May-Grünwald-Giemsa/Pappenheim stain. Bone marrow aspirate smear:
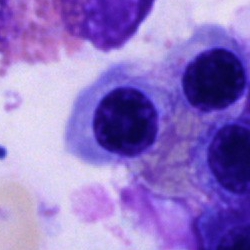 This is a nucleated red blood cell.